Field centered on one cell · bone marrow smear:
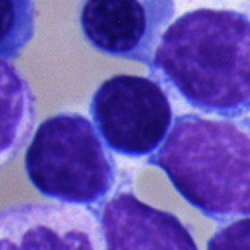 Cell type = lymphocyte.